Bone marrow smear; 250×250 px
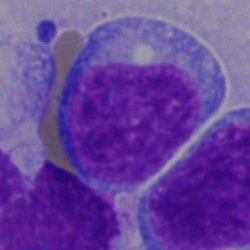The morphological class is blast.